Field centered on one cell; bone marrow aspirate smear; MGG-stained:
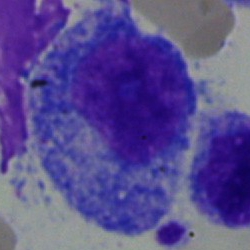 Showing a progranulocyte.